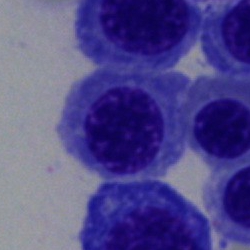
Cell type = erythroblast.